Bone marrow aspirate smear. Image size 250×250
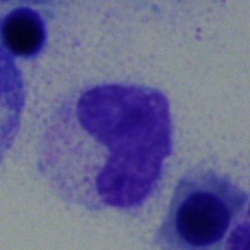Q: What is the morphological classification of this cell?
A: It is a stab cell.